Field centered on one cell · bone marrow aspirate smear:
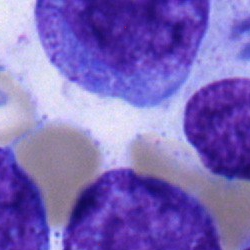Morphological class — blast.